Bone marrow aspirate smear: 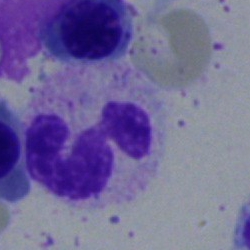

Cell at the center identified as a polymorphonuclear neutrophil.